Bone marrow smear
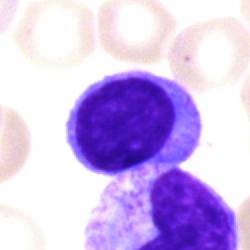Morphology — lymphocyte.